Bone marrow aspirate smear.
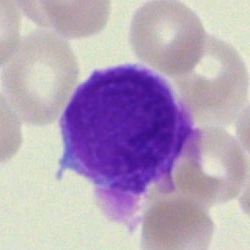

Showing an artefact.